Bone marrow smear.
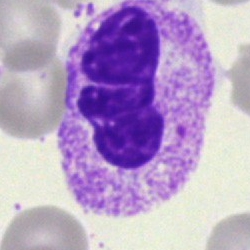 The cell shown is a neutrophil (segmented).